May-Grünwald-Giemsa/Pappenheim stain. Bone marrow aspirate smear:
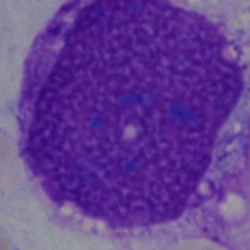 Cell — artefact.